Bone marrow smear
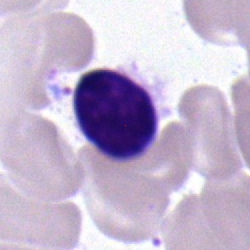

Q: Which cell type is shown here?
A: Lymphocyte.